Bone marrow smear.
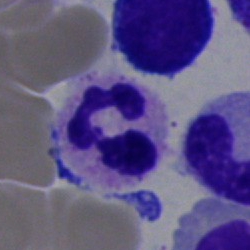
Q: Identify the cell.
A: Polymorphonuclear neutrophil.